Bone marrow aspirate smear — 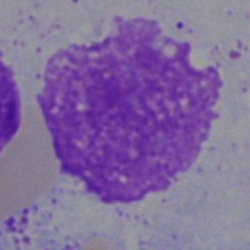 Specimen: bone marrow smear.
Cell: artefact.